Bone marrow aspirate smear:
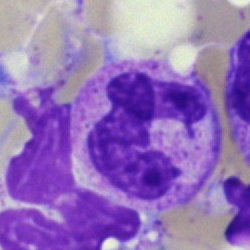

Q: What type of cell is this?
A: Polymorphonuclear neutrophil.